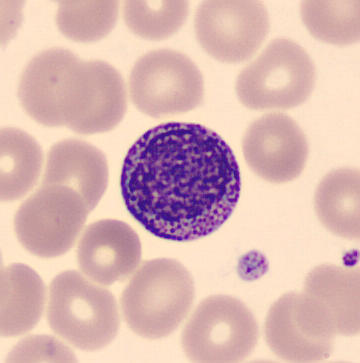 Identified as a myelocyte.

Peripheral blood film.